Bone marrow aspirate smear · 40× oil immersion — 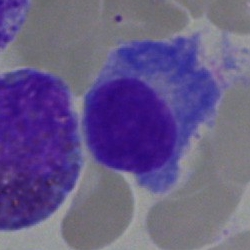

{"cell_type": "plasmacyte"}